Peripheral blood film
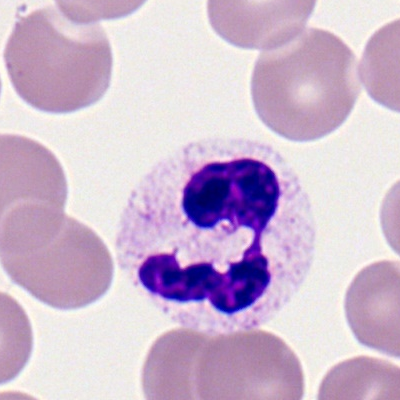

Specimen: peripheral blood film.
Cell type: polymorphonuclear neutrophil.
Lineage: myeloid.